Pappenheim-stained · bone marrow smear · brightfield microscopy, 40× oil immersion
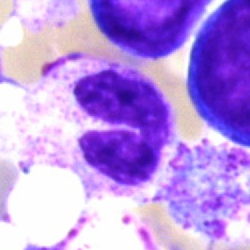Q: What is shown here?
A: It is a neutrophil (segmented).